Bone marrow aspirate smear:
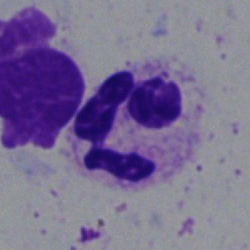 The cell shown is a neutrophil (segmented).